250×250. Bone marrow smear
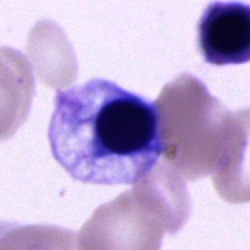
Q: What cell is this?
A: Nucleated red blood cell.